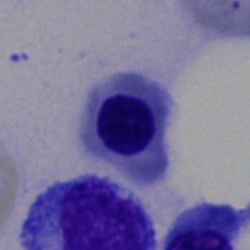 Single-cell crop from a bone marrow smear: erythroblast.